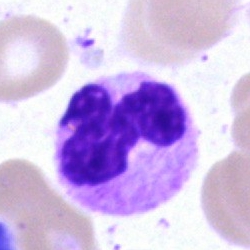
Cell — neutrophil (segmented).